MGG-stained. Bone marrow smear. 250×250 — 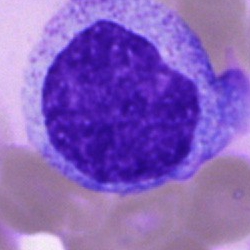

Morphology — progranulocyte.